250 by 250 pixels · bone marrow smear: 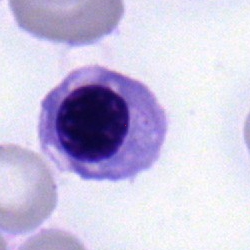Morphological class — nucleated red blood cell.